40× oil immersion; bone marrow aspirate smear: 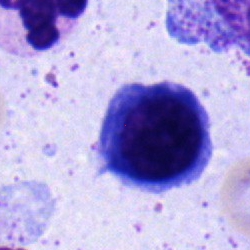
Q: What cell is this?
A: A nucleated red cell.